Brightfield, 40× oil-immersion objective. Bone marrow smear. Cropped around one cell:
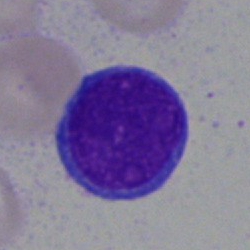
Cell at the center identified as a lymphocyte.